Bone marrow aspirate smear; 250×250
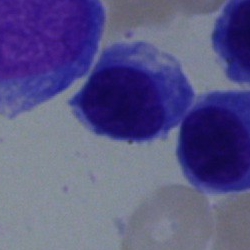{"cell_type": "erythroblast", "lineage": "erythroid"}